Brightfield, 40× oil-immersion objective; bone marrow smear; May-Grünwald-Giemsa/Pappenheim stain — 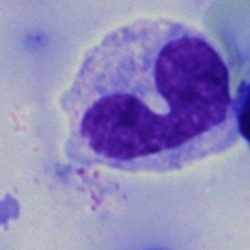

Specimen: bone marrow smear.
Cell: neutrophil (segmented).